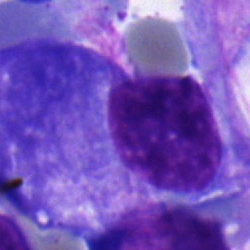Single-cell crop from a bone marrow smear: plasma cell.